Peripheral blood film
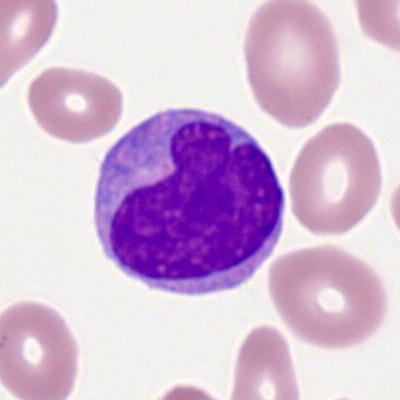Specimen: peripheral blood smear.
Morphological class: myeloid blast.
Lineage: myeloid.